400 by 400 pixels. 100× objective, oil immersion. Peripheral blood film:
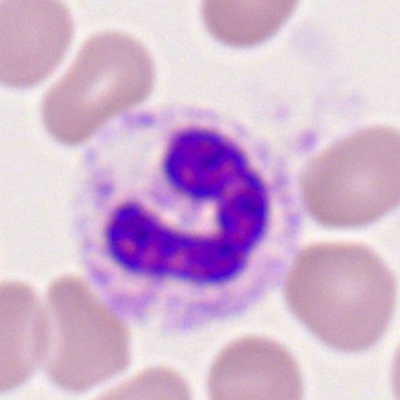Specimen: peripheral blood smear.
Morphological class: band-form neutrophil.